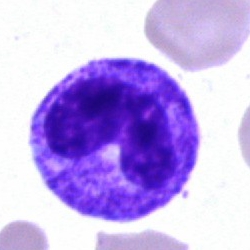

Morphological class — band-form neutrophil.